250×250 px. 40× objective, oil immersion. Bone marrow aspirate smear:
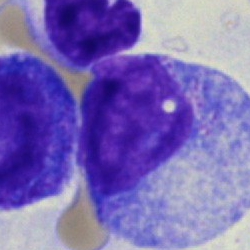
The cell shown is a promyelocyte.